Bone marrow smear:
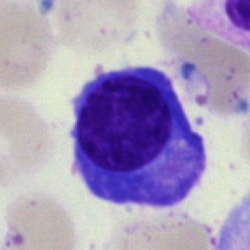Morphology consistent with a plasma cell.